Bone marrow smear: 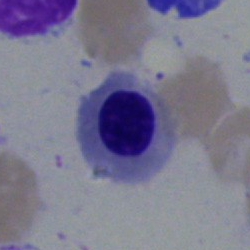

Morphology → nucleated red cell.